Brightfield microscopy, 40× oil immersion · cropped around one cell · bone marrow smear — 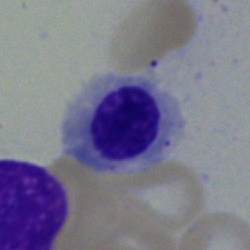Morphological class — normoblast.